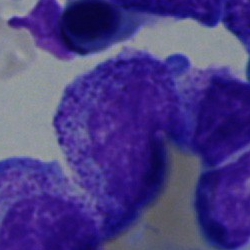 Cell = myelocyte.